Image size 250×250. Brightfield, 40× oil-immersion objective. Bone marrow aspirate smear: 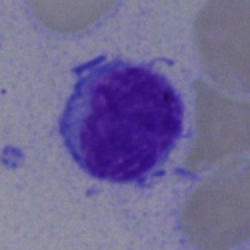Showing a lymphocyte.